Field centered on one cell · bone marrow smear · 250×250 px: 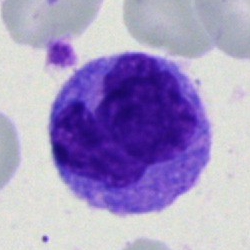Q: What cell is this?
A: A monocyte.